Bone marrow smear. Cell of interest centered in the field.
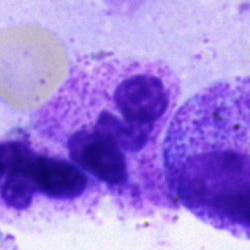

Classification = neutrophil (segmented).